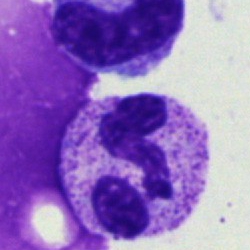
Specimen: bone marrow smear.
Morphological class: segmented neutrophil.
Lineage: myeloid.